Bone marrow aspirate smear.
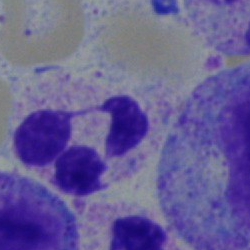

Cell at the center identified as a neutrophil (segmented).